Bone marrow smear:
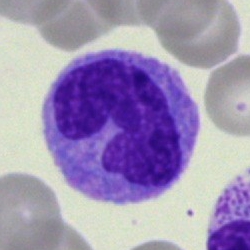The morphological class is monocyte.